Bone marrow aspirate smear. May-Grünwald-Giemsa/Pappenheim stain
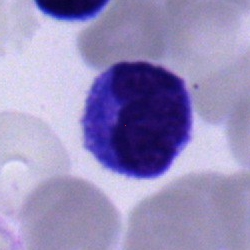 Impression → monocyte.